Bone marrow aspirate smear
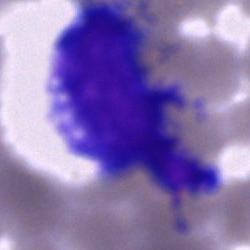
Classification — blast.